Bone marrow aspirate smear: 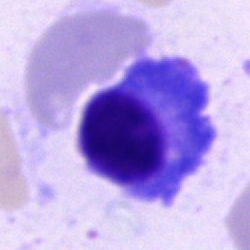
This is a plasmacyte.